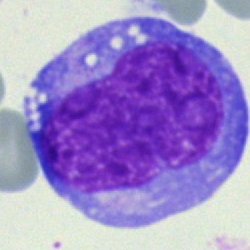 Morphology consistent with a blast cell.